Peripheral blood film
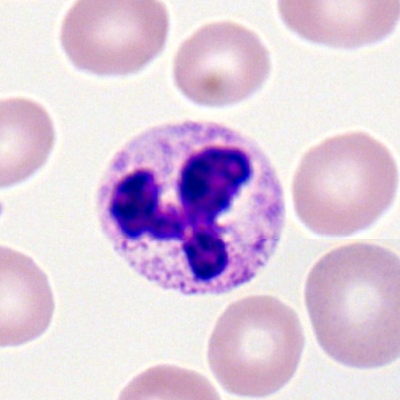 Impression → neutrophil (segmented).